Bone marrow smear · field centered on one cell:
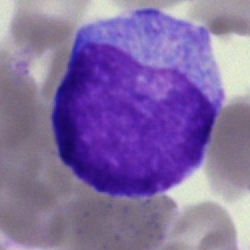{"cell_type": "lymphocyte"}